Bone marrow smear: 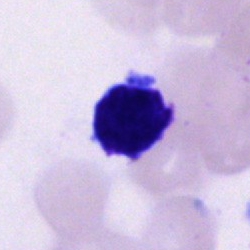

The cell shown is a lymphocyte.